Brightfield, 40× oil-immersion objective · MGG-stained · bone marrow aspirate smear — 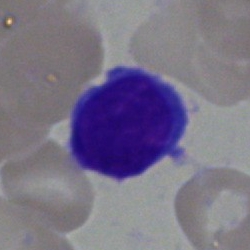 Specimen: bone marrow aspirate smear.
Classification: lymphocyte.